Bone marrow smear.
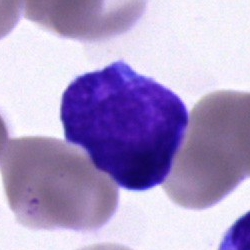

Cell — blast cell.